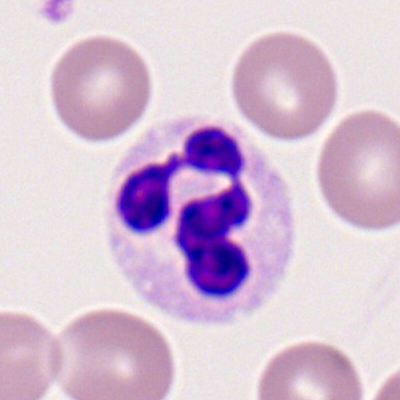Q: Identify the cell.
A: This is a neutrophil (segmented).